M8 digital microscope (Precipoint), 100× oil immersion. Peripheral blood smear:
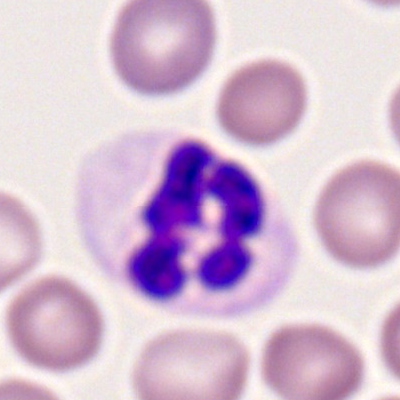

The cell shown is a polymorphonuclear neutrophil.